MGG-stained; bone marrow smear; field centered on one cell:
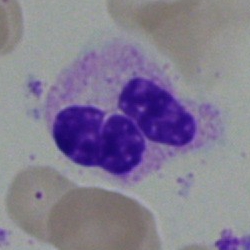

Specimen: bone marrow smear.
Cell: basophil.
Lineage: myeloid.